Cell of interest centered in the field · peripheral blood smear.
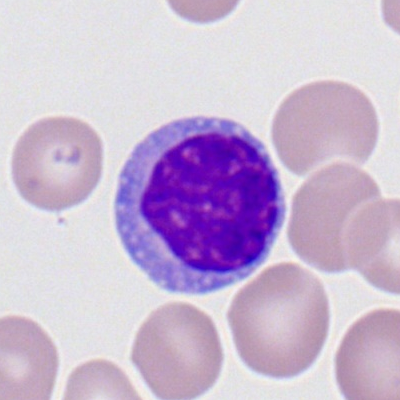 {"cell_type": "lymphocyte", "lineage": "lymphoid"}